Bone marrow aspirate smear
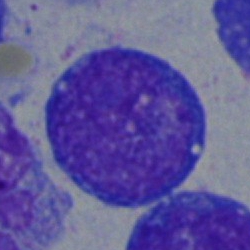Q: What is shown here?
A: It is a blast.